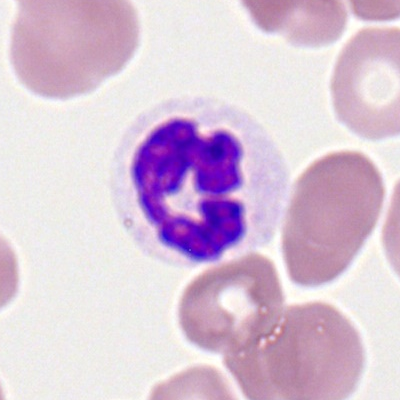

A neutrophil (segmented) on a peripheral blood smear.